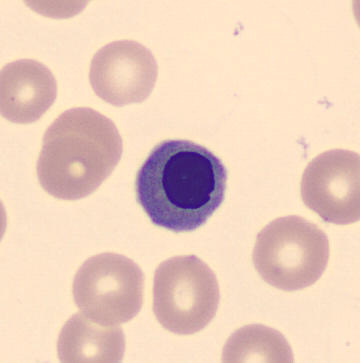 Cell of interest centered in the field.

Specimen: peripheral blood film.
Morphological class: nucleated red blood cell.